Bone marrow aspirate smear · cell of interest centered in the field · brightfield microscopy, 40× oil immersion — 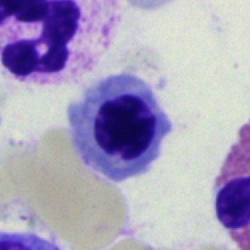

Normoblast.